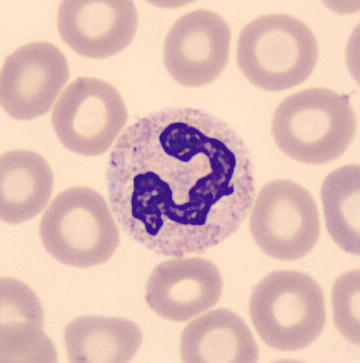

CellaVision DM96. Field centered on one cell. Peripheral blood smear. Cell type — polymorphonuclear neutrophil.